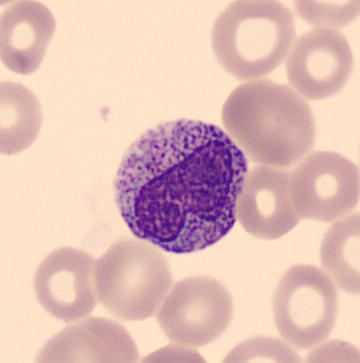
Morphology consistent with a metamyelocyte.

Image: Peripheral blood smear.